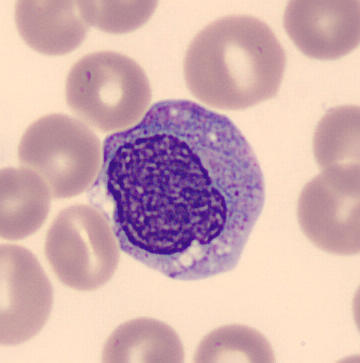 Peripheral blood film, cell at the center — monocyte.